Bone marrow aspirate smear
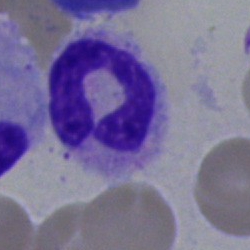

Morphology consistent with a neutrophil (segmented).